Bone marrow smear.
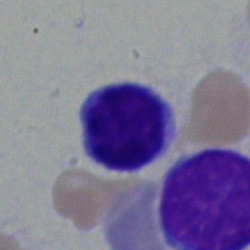Q: Identify the cell.
A: It is a lymphocyte.